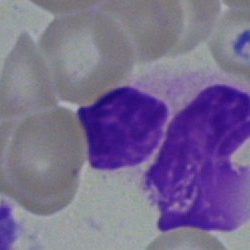
Impression → artefact.